Cell of interest centered in the field; peripheral blood film.
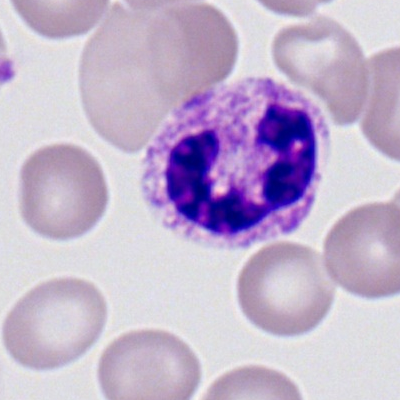The cell shown is a polymorphonuclear neutrophil.